Bone marrow smear:
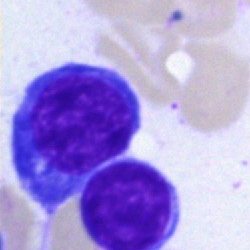 A normoblast.